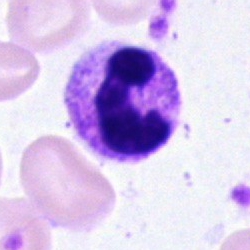Cell type = segmented neutrophil.